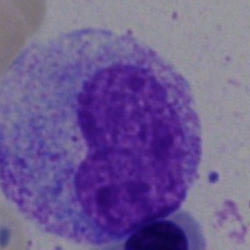 The morphological class is metamyelocyte.